Bone marrow aspirate smear — 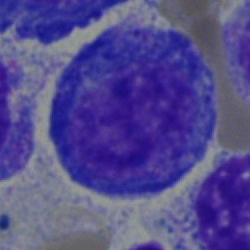
{"cell_type": "pronormoblast"}